MGG-stained; bone marrow aspirate smear
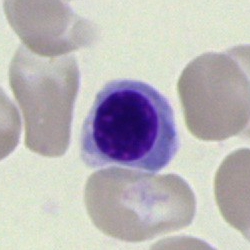 Morphology consistent with a normoblast.